Field centered on one cell · bone marrow aspirate smear — 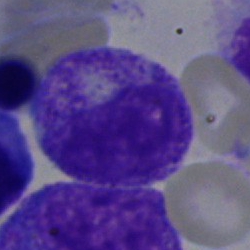
The cell shown is a myelocyte.